Bone marrow smear:
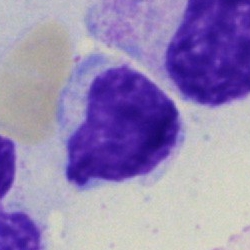 Specimen: bone marrow aspirate smear.
Morphological class: lymphocyte.
Lineage: lymphoid.